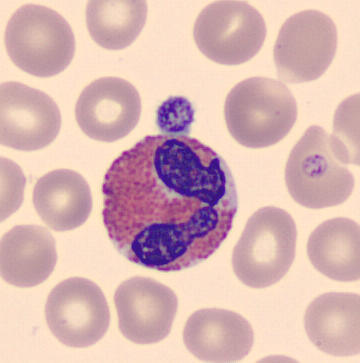
From a peripheral blood smear: an eosinophil.